Bone marrow aspirate smear · 40× oil immersion:
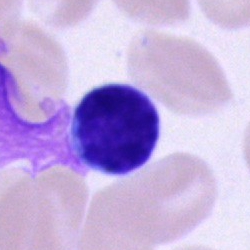
Specimen: bone marrow smear.
Morphological class: lymphocyte.
Lineage: lymphoid.